Peripheral blood film. 100× oil immersion.
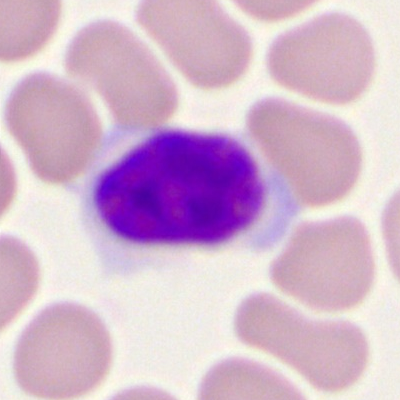Impression → lymphocyte.